Bone marrow smear — 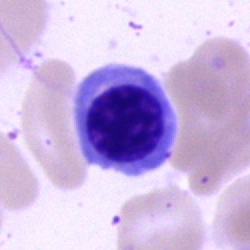
The cell type is nucleated red blood cell.